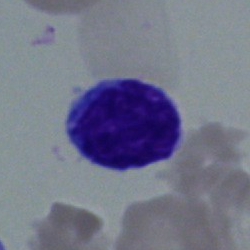 The cell shown is a lymphocyte.